Bone marrow smear.
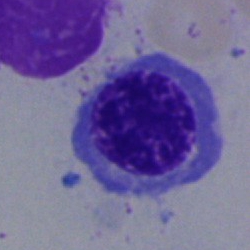Specimen: bone marrow aspirate smear.
Cell type: normoblast.